Bone marrow aspirate smear. Pappenheim-stained:
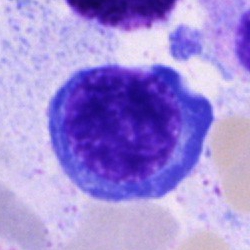 Nucleated red cell.